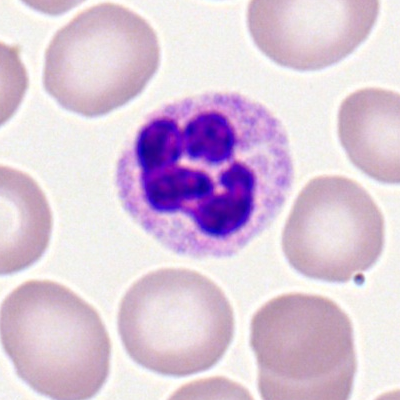Cell type = segmented neutrophil.